Bone marrow aspirate smear
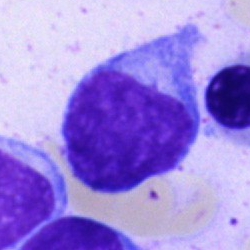

Impression → blast.